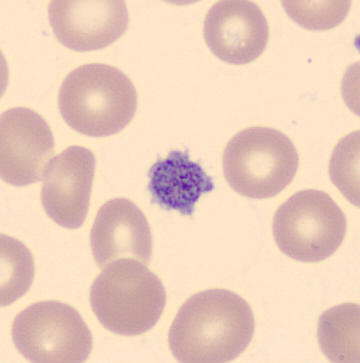

Q: What is shown here?
A: This is a platelet.

Acquisition: Peripheral blood film; 360×363 px; automated cell imaging (CellaVision DM96).